Brightfield, 40× oil-immersion objective; bone marrow smear; field centered on one cell.
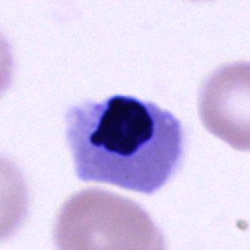 Morphology consistent with a nucleated red blood cell.